Bone marrow aspirate smear · Pappenheim-stained · image size 250×250
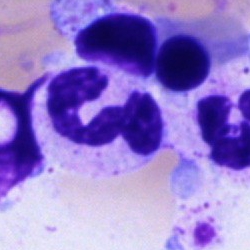Cell at the center identified as a lymphocyte.